40× objective, oil immersion. 250 by 250 pixels. Bone marrow aspirate smear.
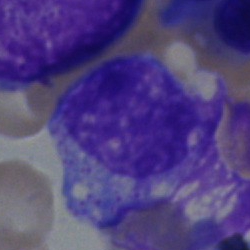
Cell: myelocyte.